Bone marrow aspirate smear: 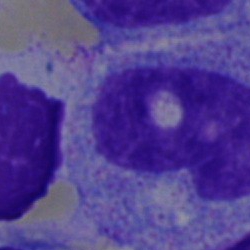 Showing an artefact.